May-Grünwald-Giemsa stain; bone marrow aspirate smear; cropped around one cell: 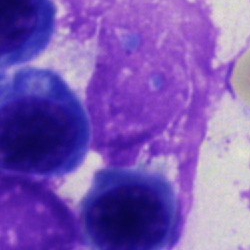
This is an artifact.